Bone marrow smear · single-cell crop
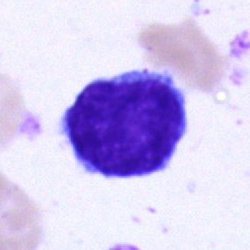
Cell type — lymphocyte.